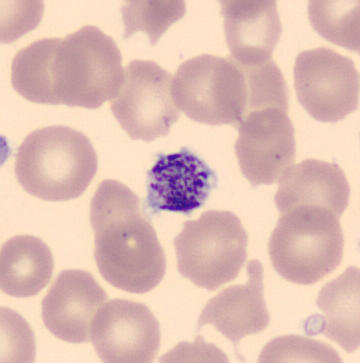Preparation: Peripheral blood smear. A platelet.